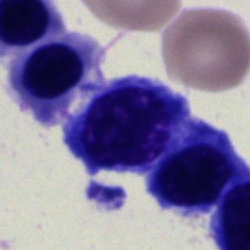
The cell type is erythroblast.